250 by 250 pixels. Bone marrow smear.
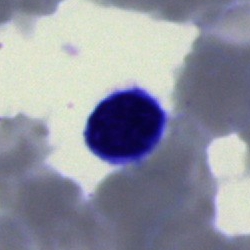
Q: Identify the cell.
A: It is a lymphocyte.